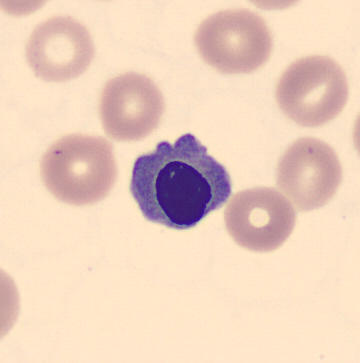 Identified as a nucleated red cell.